40× objective, oil immersion; MGG-stained; bone marrow smear:
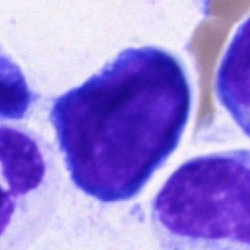

Morphology consistent with a pronormoblast.